Bone marrow aspirate smear.
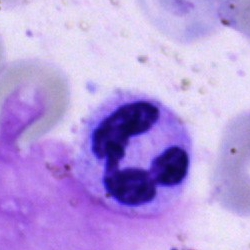
Q: Identify the cell.
A: A segmented neutrophil.